Bone marrow aspirate smear — 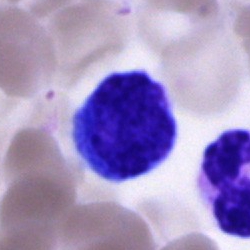
Showing an unidentifiable cell.